Cell of interest centered in the field · bone marrow smear · MGG-stained:
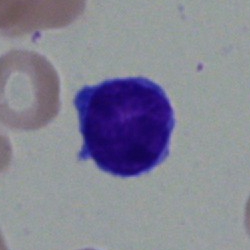 Q: What is shown here?
A: Lymphocyte.